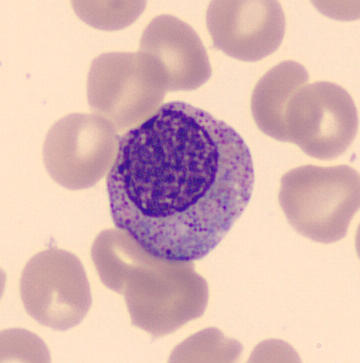

Myelocyte.